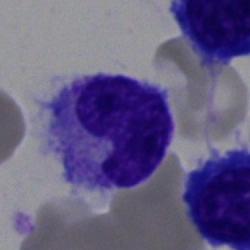
Cell type = stab cell.